Cropped around one cell; May-Grünwald-Giemsa/Pappenheim stain; bone marrow smear: 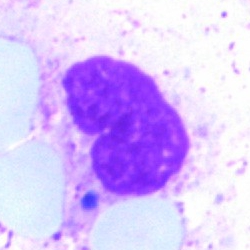Morphology → artifact.